Bone marrow aspirate smear: 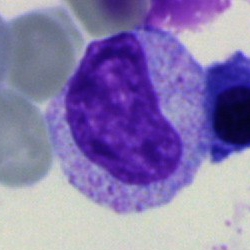Q: What is shown here?
A: It is a metamyelocyte.